Bone marrow smear.
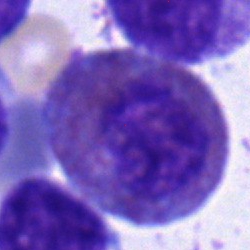 Cell type: eosinophil.